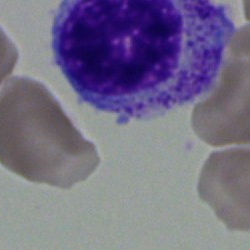
Morphological class: myelocyte.